100× oil immersion, 14.14 px/µm · peripheral blood film · Romanowsky stain
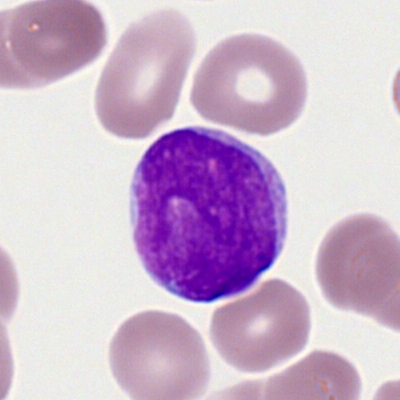Classification = myeloblast.